Field centered on one cell; bone marrow aspirate smear; brightfield microscopy, 40× oil immersion: 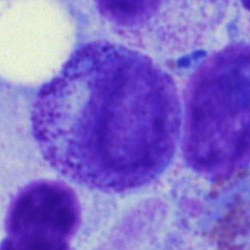Cell = myelocyte.